Bone marrow smear · cropped around one cell.
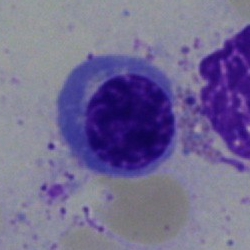
Morphology consistent with a nucleated red blood cell.